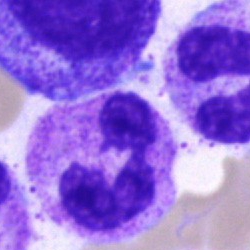

Specimen: bone marrow aspirate smear.
Morphological class: segmented neutrophil.
Lineage: myeloid.